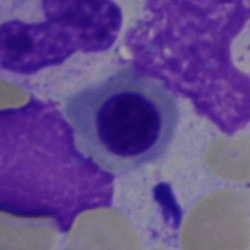

A normoblast on a bone marrow smear.